Bone marrow aspirate smear: 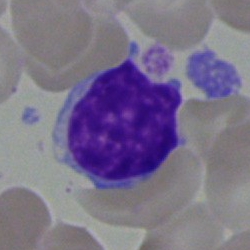 Morphological class — lymphocyte.